40× objective, oil immersion. Bone marrow smear
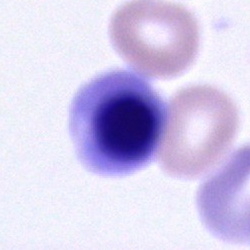This is a nucleated red blood cell.